Bone marrow aspirate smear; MGG-stained:
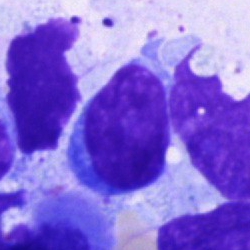 {"cell_type": "lymphocyte", "lineage": "lymphoid"}